Bone marrow aspirate smear
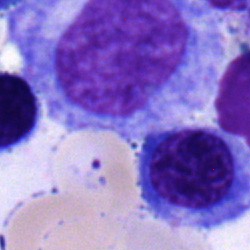Specimen: bone marrow smear.
Cell type: progranulocyte.